Peripheral blood smear:
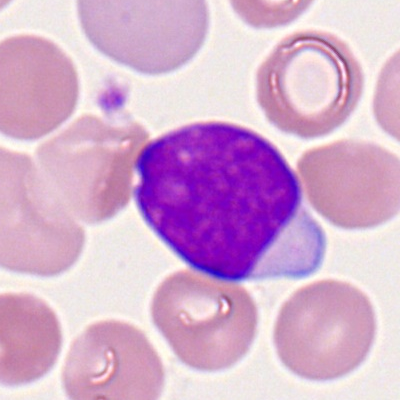

Q: Identify the cell.
A: It is a myeloid blast.